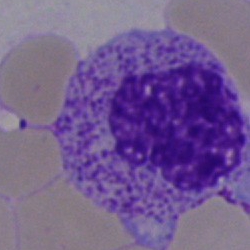
Bone marrow smear showing a myelocyte.